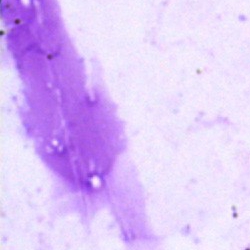

Cell type = artifact.